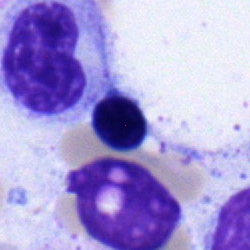

Q: What cell is this?
A: Normoblast.